Peripheral blood film; 400×400; Romanowsky stain — 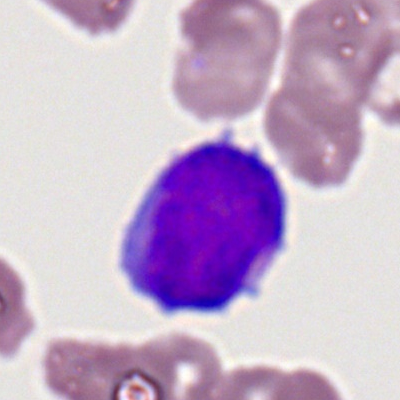
Q: What cell is this?
A: This is a myeloblast.